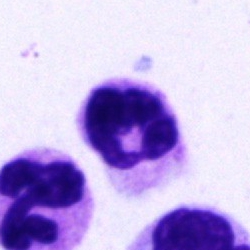 Morphology consistent with a neutrophil (segmented).